Peripheral blood smear · cell of interest centered in the field · brightfield, 100× oil-immersion objective:
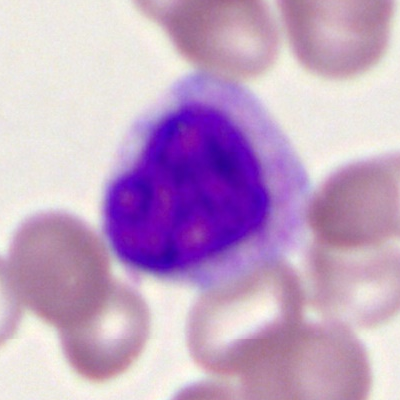

Q: What cell is this?
A: Myelocyte.